Brightfield, 40× oil-immersion objective. Bone marrow aspirate smear. Field centered on one cell: 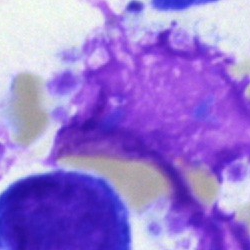
Classification = artefact.